MGG-stained; bone marrow smear: 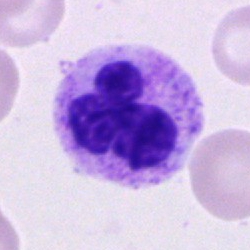 Classification = neutrophil (segmented).